Bone marrow smear
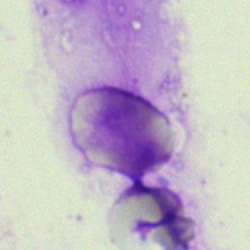

Cell at the center identified as an artefact.